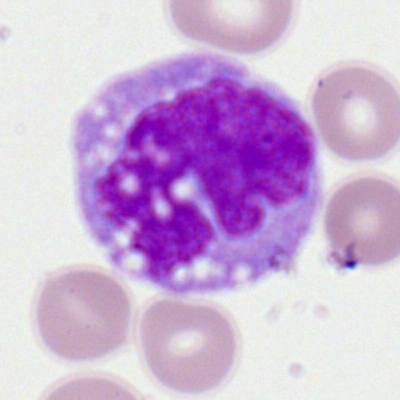

Single-cell crop from a peripheral blood smear: monocyte.